May-Grünwald-Giemsa stain; bone marrow aspirate smear; cropped around one cell
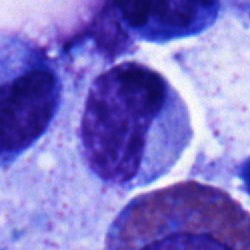 Impression → metamyelocyte.